Bone marrow smear. Image size 250×250. Cell of interest centered in the field
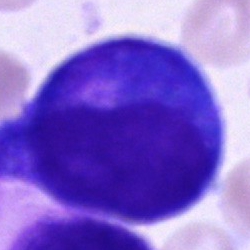

A progranulocyte.